Bone marrow aspirate smear — 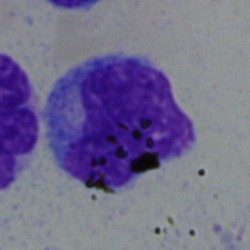Impression — monocyte.